Peripheral blood smear — 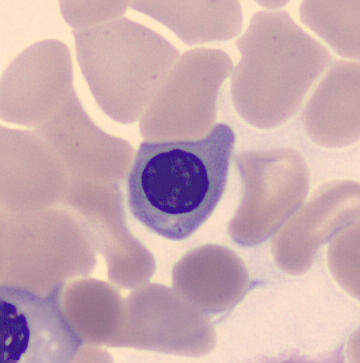Cell type: erythroblast.